Bone marrow smear · May-Grünwald-Giemsa stain:
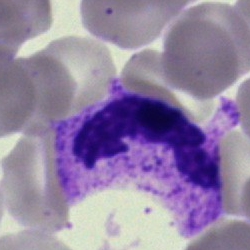

Specimen: bone marrow aspirate smear.
Classification: polymorphonuclear neutrophil.
Lineage: myeloid.